Bone marrow smear. May-Grünwald-Giemsa/Pappenheim stain: 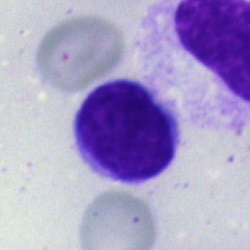 The cell shown is a lymphocyte.